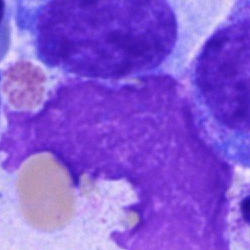 Q: What is shown here?
A: Artifact.